Bone marrow aspirate smear. Pappenheim-stained
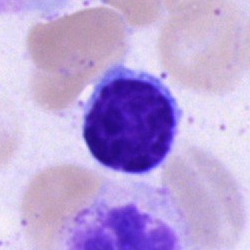
Showing a lymphocyte.